Bone marrow aspirate smear.
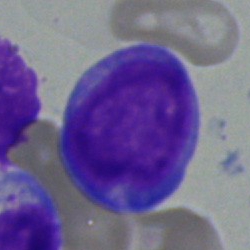
Classification: blast.